Bone marrow smear. Cell of interest centered in the field:
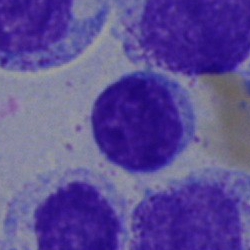Cell at the center identified as a lymphocyte.